Bone marrow smear: 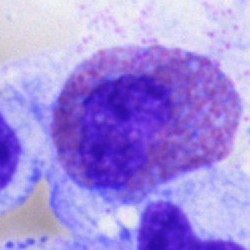

Cell = eosinophil.